40× objective, oil immersion. Bone marrow aspirate smear:
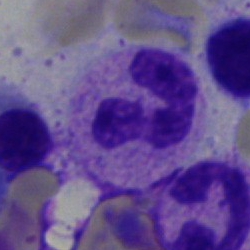
{"cell_type": "polymorphonuclear neutrophil"}